250×250 · bone marrow smear:
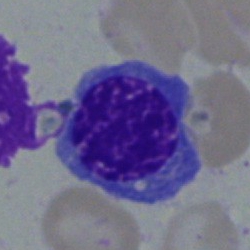

This is a nucleated red blood cell.